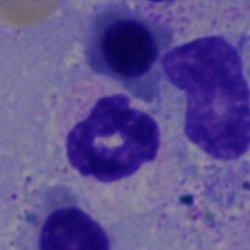

Single-cell crop from a bone marrow smear: polymorphonuclear neutrophil.